Bone marrow aspirate smear.
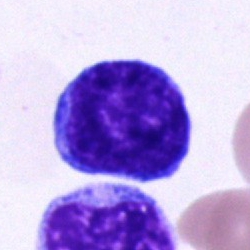 This is a blast.